May-Grünwald-Giemsa/Pappenheim stain. Bone marrow smear — 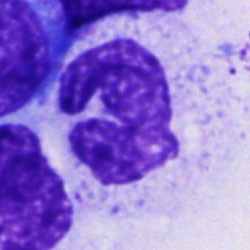 A segmented neutrophil.